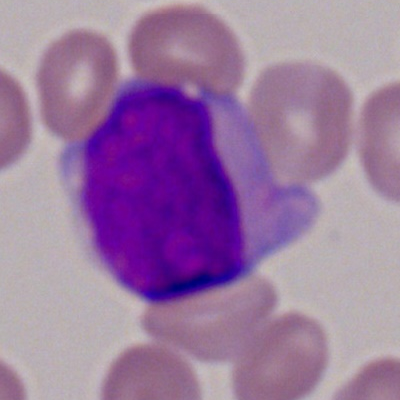A myeloblast on a peripheral blood smear.